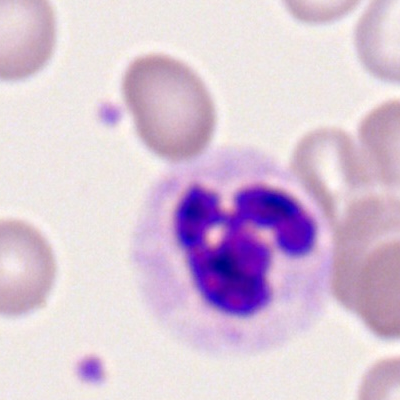

The cell shown is a neutrophil (segmented).